100× oil immersion; peripheral blood film — 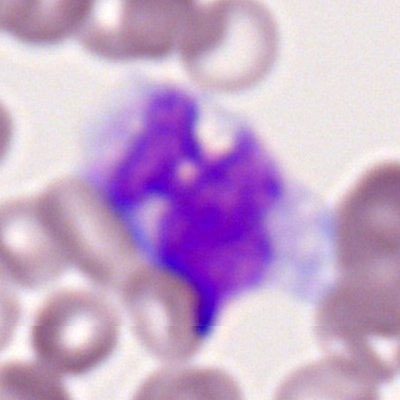Cell type — monocyte.